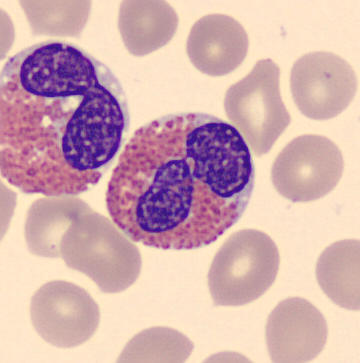

Image size 360×363. Peripheral blood smear.
Morphology → eosinophilic granulocyte.